Bone marrow aspirate smear
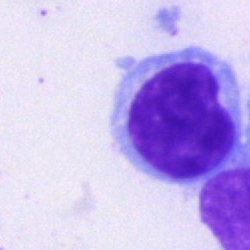 The cell type is lymphocyte.